Bone marrow aspirate smear — 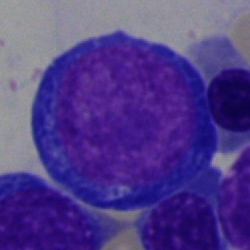 Showing a proerythroblast.